250×250 · bone marrow aspirate smear: 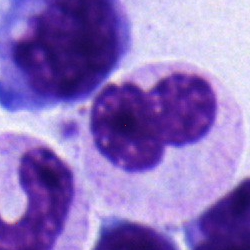The cell shown is a polymorphonuclear neutrophil.